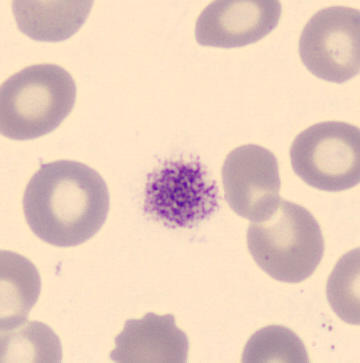

Morphology — platelet (thrombocyte).

Image: Peripheral blood film.